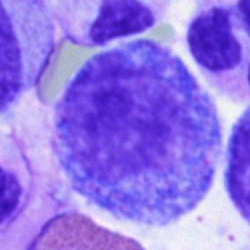Impression — progranulocyte.